Bone marrow aspirate smear — 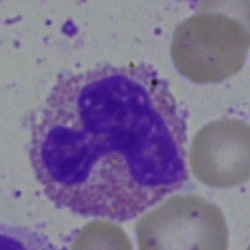Morphology → eosinophilic granulocyte.